Bone marrow smear; field centered on one cell; MGG-stained
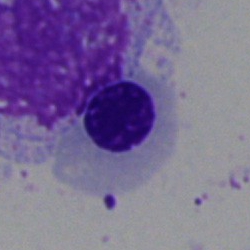The cell type is normoblast.